Bone marrow smear · brightfield, 40× oil-immersion objective.
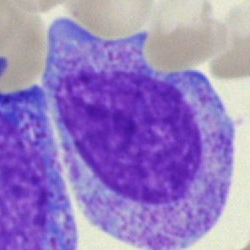

Showing a myelocyte.